Bone marrow smear. Cell of interest centered in the field:
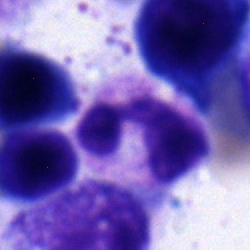Impression → polymorphonuclear neutrophil.